Bone marrow aspirate smear — 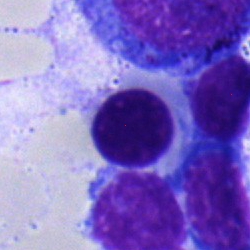
This is a normoblast.